Bone marrow aspirate smear · image size 250×250 · single-cell crop.
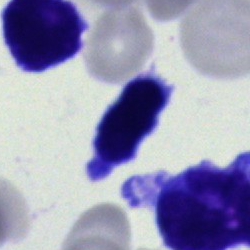Specimen: bone marrow aspirate smear.
Cell type: blast.